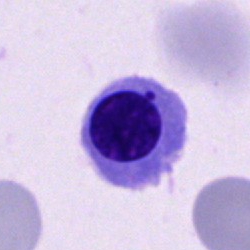

Q: Identify the cell.
A: Normoblast.